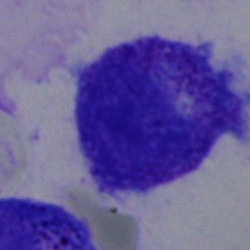Specimen: bone marrow smear.
Cell type: promyelocyte.